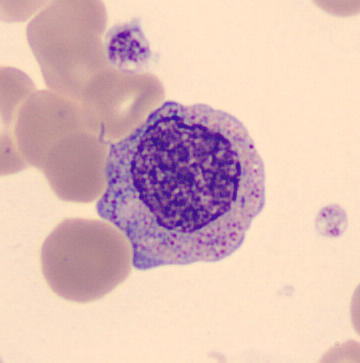
Impression — myelocyte.